Bone marrow smear
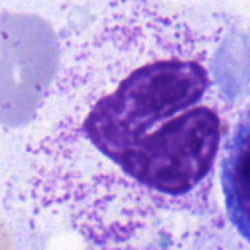

Morphological class — band-form neutrophil.